Peripheral blood film:
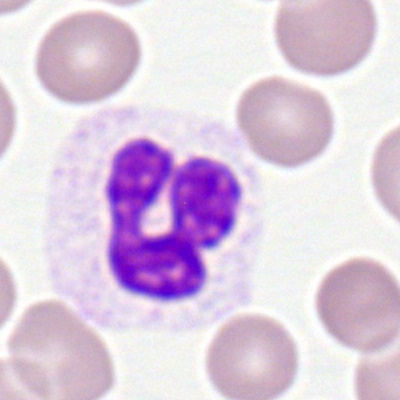 Morphological class = neutrophil (segmented).